Single-cell crop; peripheral blood smear
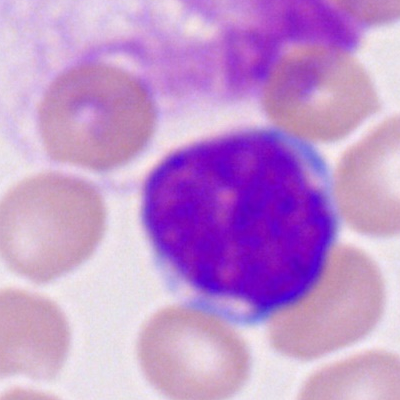

Cell at the center identified as a myeloid blast.